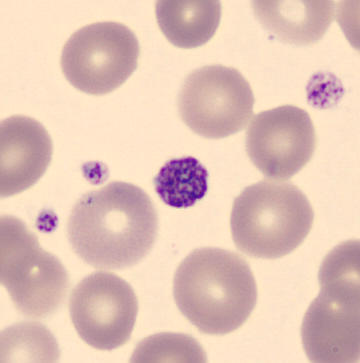 Cell type = platelet (thrombocyte).
Image: Imaged on a CellaVision DM96 analyser · peripheral blood film.